Bone marrow smear.
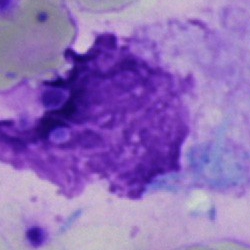 Cell: artifact.